Peripheral blood film: 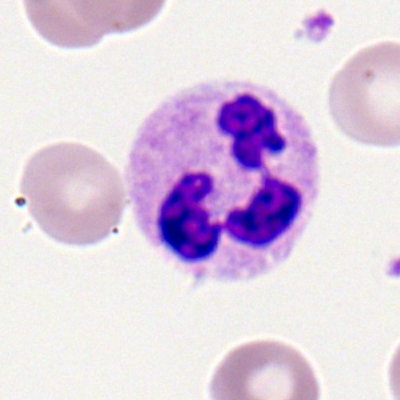 Polymorphonuclear neutrophil.